Bone marrow smear; 250×250 px.
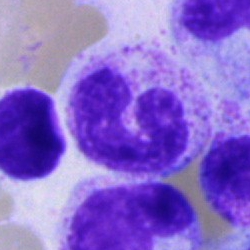

Showing a segmented neutrophil.